Pappenheim-stained; bone marrow aspirate smear; 40× objective, oil immersion — 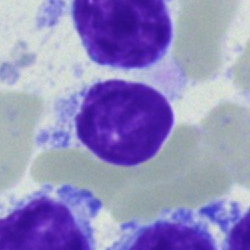{"cell_type": "lymphocyte"}